Bone marrow aspirate smear — 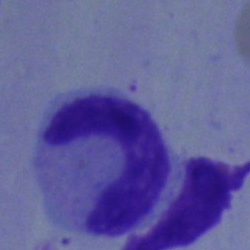

Specimen: bone marrow aspirate smear.
Cell: band-form neutrophil.
Lineage: myeloid.